Single-cell crop · bone marrow smear: 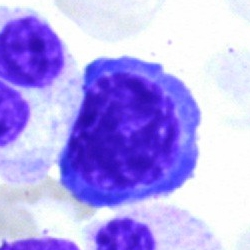

The morphological class is normoblast.